Bone marrow aspirate smear.
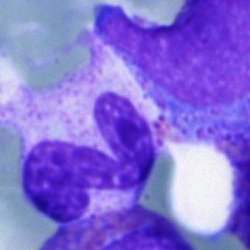Cell type = neutrophil (segmented).